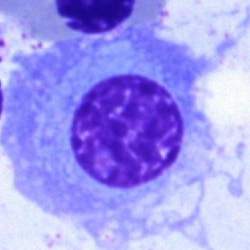 Bone marrow aspirate smear, cell at the center — plasmacyte.